250 by 250 pixels. Bone marrow aspirate smear: 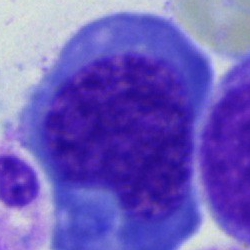
Showing a nucleated red blood cell.